Peripheral blood smear
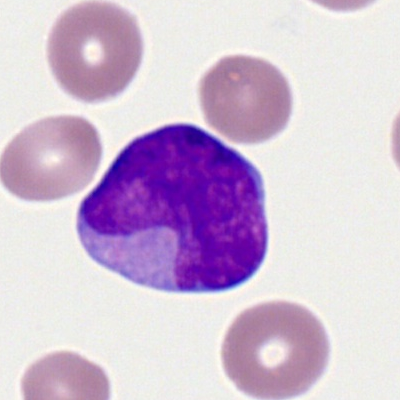 Q: What is shown here?
A: A myeloid blast.